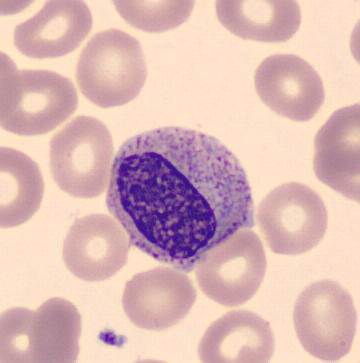

The cell shown is a myelocyte.
Acquisition: Image size 360×363; peripheral blood smear.